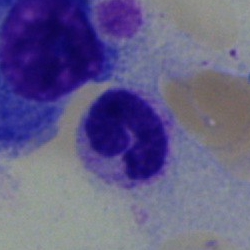

Cell = band-form neutrophil.